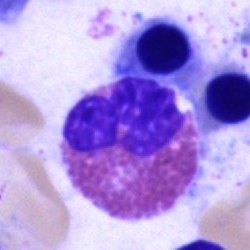

An eosinophil.